Peripheral blood smear. 400 by 400 pixels.
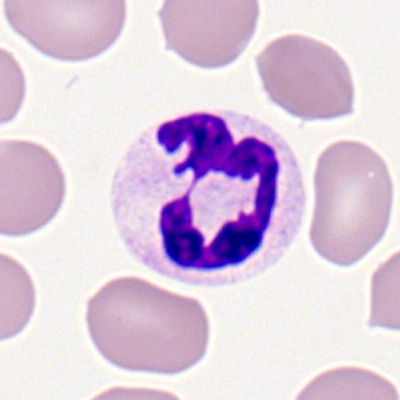
A segmented neutrophil.